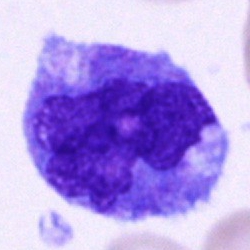

Impression → monocyte.